Bone marrow smear; brightfield, 40× oil-immersion objective; cropped around one cell: 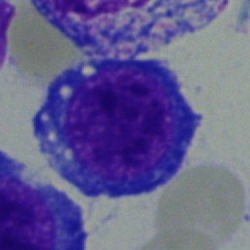Impression — normoblast.